Bone marrow smear · MGG-stained.
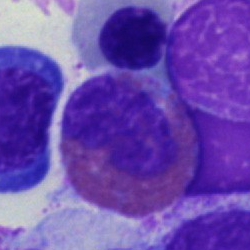

The morphological class is eosinophil.